Brightfield microscopy, 40× oil immersion; bone marrow aspirate smear:
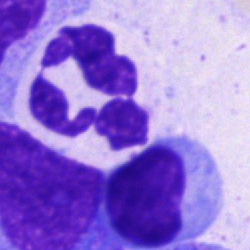
Impression → segmented neutrophil.